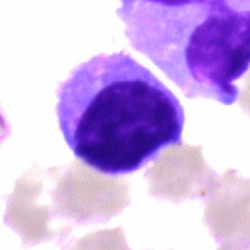
Single-cell crop from a bone marrow smear: lymphocyte.